Brightfield microscopy, 40× oil immersion; bone marrow aspirate smear.
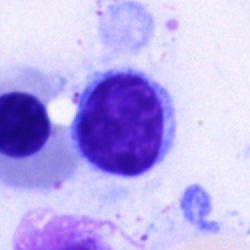Cell type — lymphocyte.